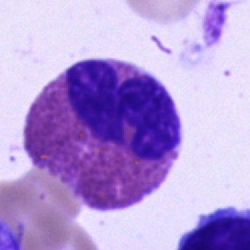

Single-cell crop from a bone marrow smear: eosinophilic granulocyte.